Bone marrow smear.
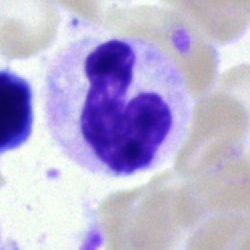 Showing a band neutrophil.